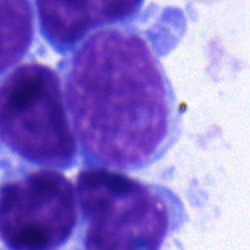 Q: What type of cell is this?
A: Lymphocyte.